Bone marrow aspirate smear
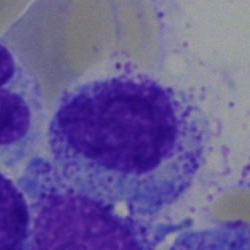The cell shown is a myelocyte.